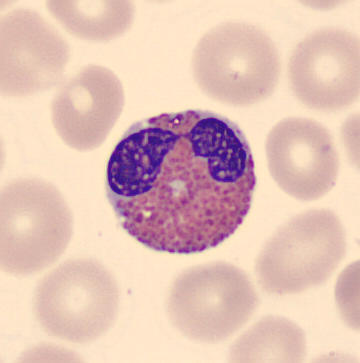 Showing an eosinophil.